Single-cell crop. Romanowsky-stained. Peripheral blood smear — 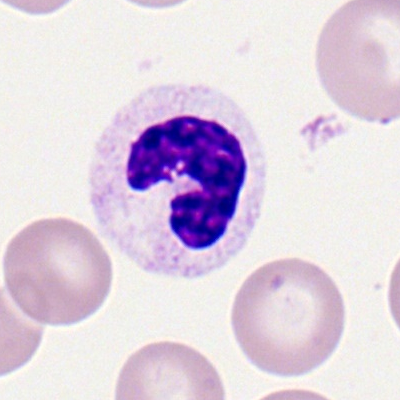Morphology consistent with a neutrophil (segmented).